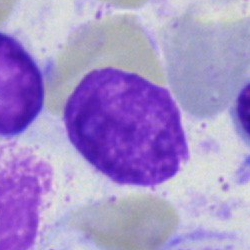

Specimen: bone marrow aspirate smear.
Cell: artifact.